Peripheral blood smear.
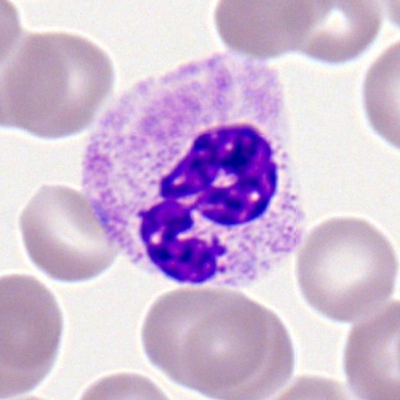{"cell_type": "polymorphonuclear neutrophil", "lineage": "myeloid"}